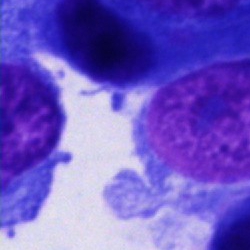Morphology — cell not matching the other categories.